Bone marrow smear. Cell of interest centered in the field — 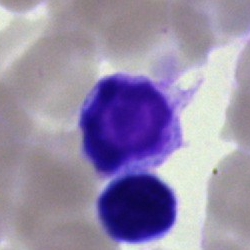
Showing a lymphocyte.